Imaged on a CellaVision DM96 analyser · peripheral blood smear:
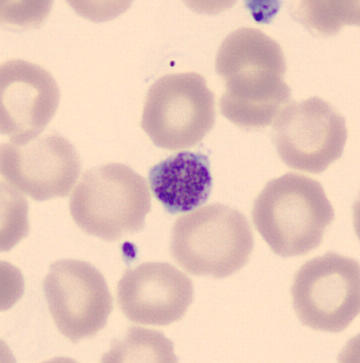

The morphological class is platelet (thrombocyte).